Bone marrow smear: 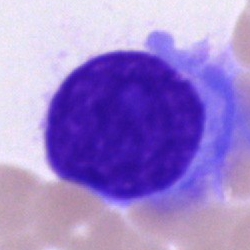
Morphological class = plasma cell.